Bone marrow smear:
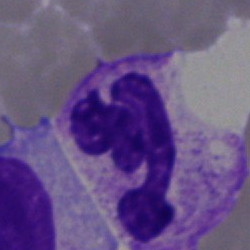
{"cell_type": "neutrophil (segmented)"}